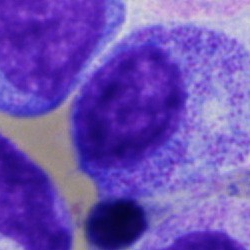Cell = promyelocyte.